40× oil immersion. Bone marrow aspirate smear — 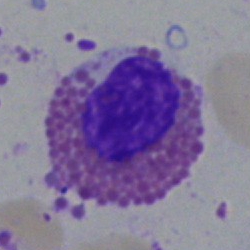

Eosinophilic granulocyte.